Bone marrow smear.
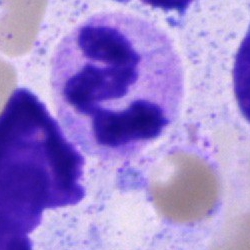

Cell at the center identified as a segmented neutrophil.